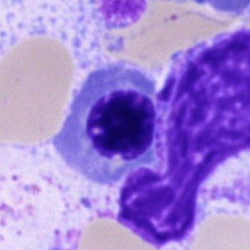 Bone marrow smear showing a nucleated red blood cell.